Bone marrow smear
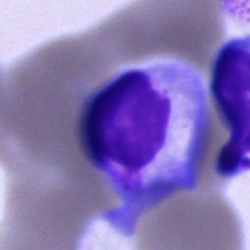
The morphological class is lymphocyte.